Bone marrow smear; field centered on one cell — 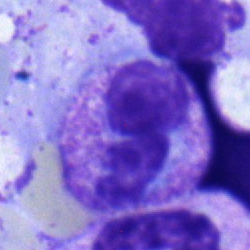This is a polymorphonuclear neutrophil.